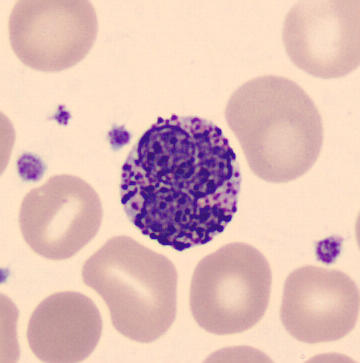Specimen: peripheral blood smear.
Classification: basophil.